Single-cell crop. MGG-stained. Bone marrow smear — 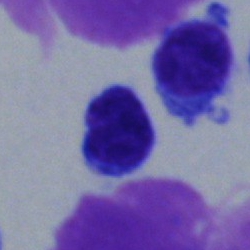Morphological class: lymphocyte.